Bone marrow aspirate smear · 250 by 250 pixels:
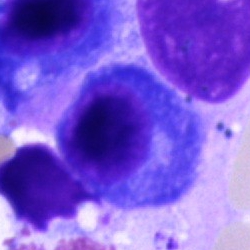

Classification: plasma cell.